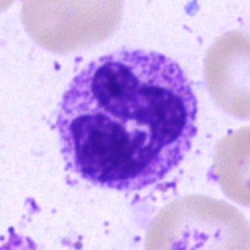 Bone marrow aspirate smear, cell at the center — segmented neutrophil.